Bone marrow smear. 40× oil immersion — 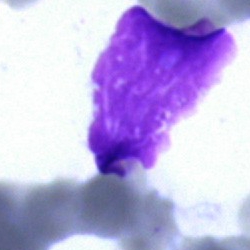

An artefact.